Bone marrow smear: 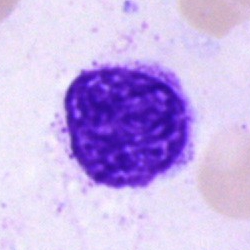Artifact.